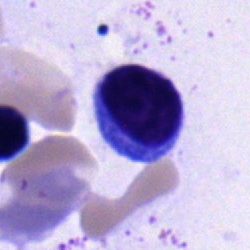
Q: What type of cell is this?
A: A lymphocyte.